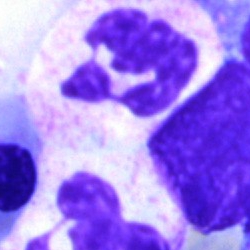

Morphology — segmented neutrophil.